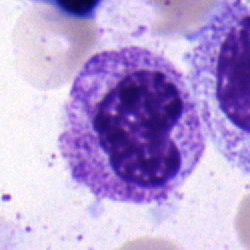

Classification — band neutrophil.